Bone marrow smear: 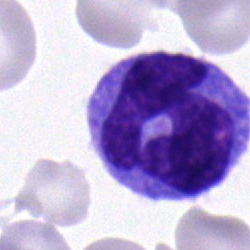
Cell at the center identified as a monocyte.